Bone marrow aspirate smear. Image size 250×250: 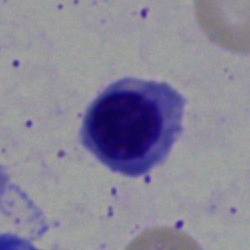
{"cell_type": "normoblast", "lineage": "erythroid"}